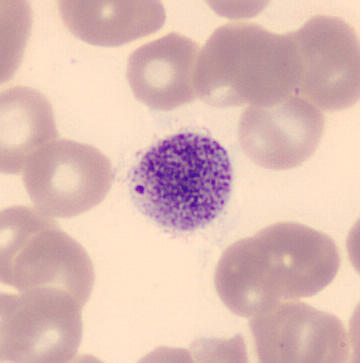Impression → thrombocyte.
Peripheral blood film.